Bone marrow aspirate smear · image size 250×250 · field centered on one cell — 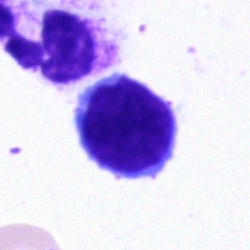

Specimen: bone marrow smear.
Morphological class: lymphocyte.
Lineage: lymphoid.